Peripheral blood film · Romanowsky-stained — 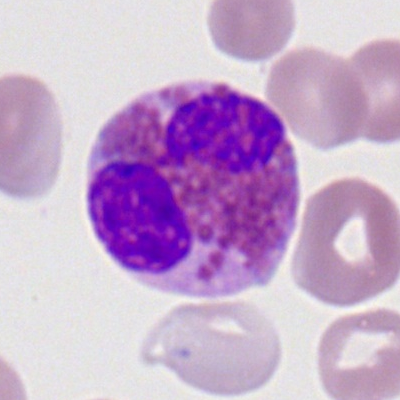The cell is eosinophilic granulocyte.